Peripheral blood smear; Romanowsky-type stain.
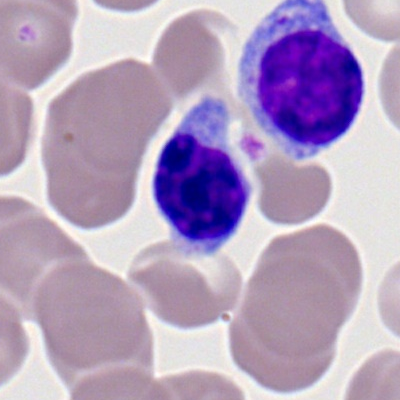
Impression — typical lymphocyte.